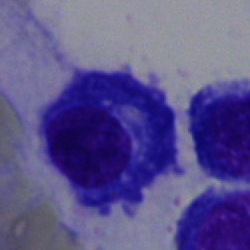
The cell shown is a plasmacyte.